Bone marrow smear.
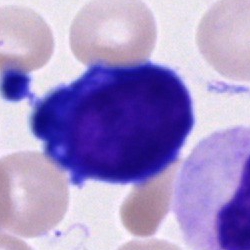 Showing a proerythroblast.